Bone marrow smear
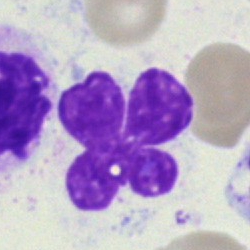
Classification = artefact.